Bone marrow smear — 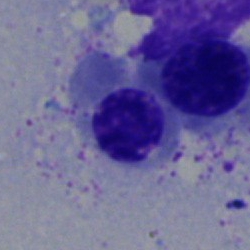

Nucleated red cell.